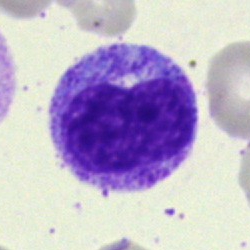 Bone marrow aspirate smear, cell at the center — metamyelocyte.